MGG-stained; bone marrow aspirate smear
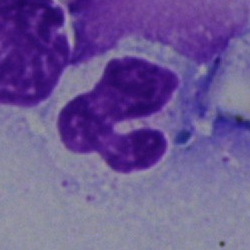
Q: Which cell type is shown here?
A: A polymorphonuclear neutrophil.